Bone marrow smear.
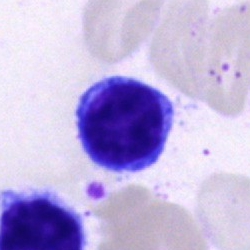Q: What is the morphological classification of this cell?
A: A lymphocyte.